Peripheral blood film: 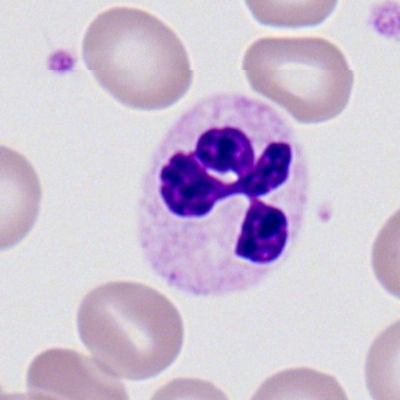Morphology → neutrophil (segmented).